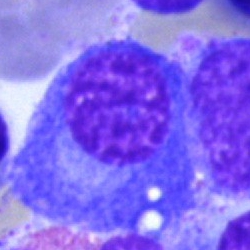 The classification is plasmacyte.